Peripheral blood smear · 400×400 px.
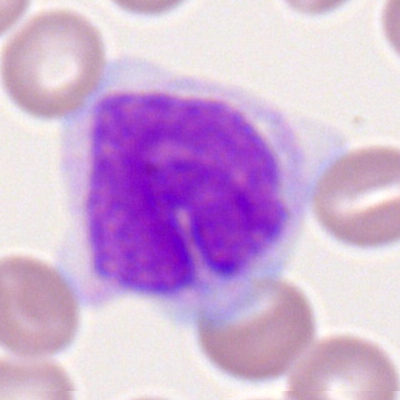Q: What cell is this?
A: A monocyte.